Bone marrow aspirate smear: 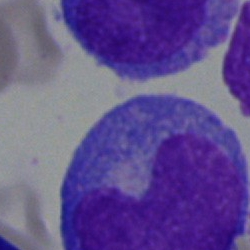

The classification is monocyte.